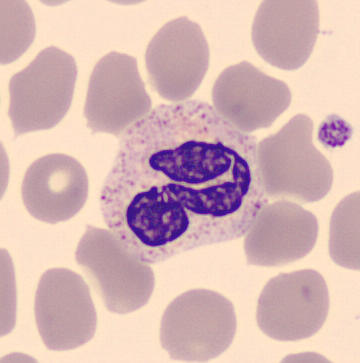Q: What cell is this?
A: This is a neutrophil (segmented).
Image: Peripheral blood film.